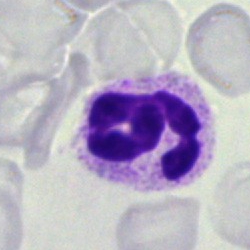
Morphology — polymorphonuclear neutrophil.